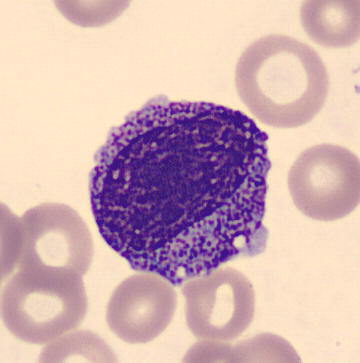
The morphological class is promyelocyte.

Peripheral blood film.